Bone marrow smear: 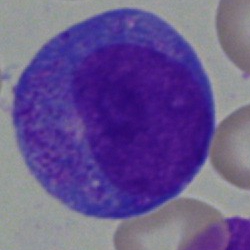
Showing a progranulocyte.